MGG-stained. Bone marrow aspirate smear: 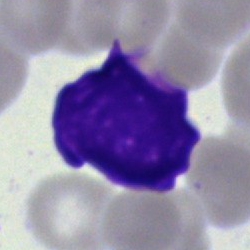 Morphology consistent with an artifact.